250×250 · bone marrow smear: 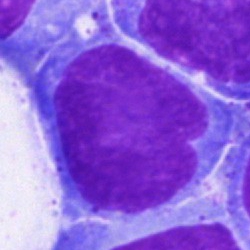Blast.